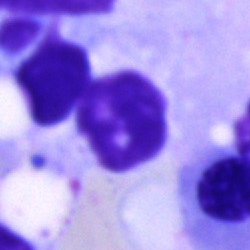Q: What is shown here?
A: This is an artifact.